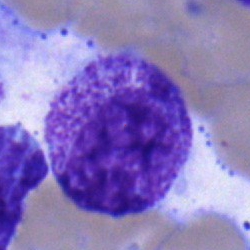

{"cell_type": "myelocyte", "lineage": "myeloid"}